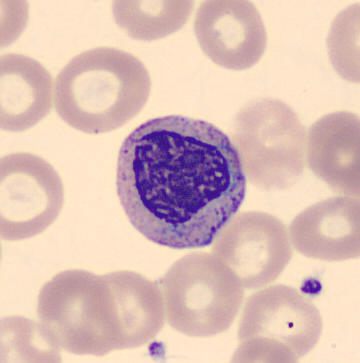
Preparation: Peripheral blood smear. MGG stain. Impression — myelocyte.